Peripheral blood smear — 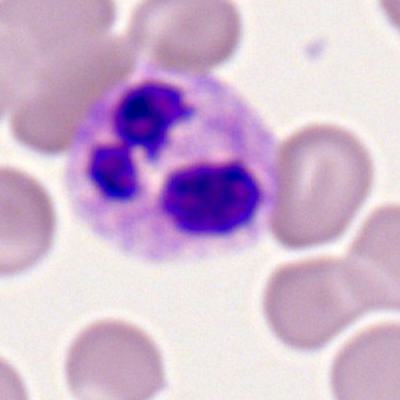
Morphological class — neutrophil (segmented).